Bone marrow aspirate smear:
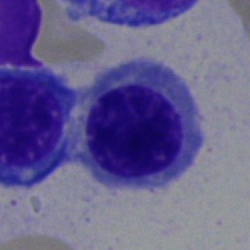

Morphological class = erythroblast.